MGG-stained · 250×250 px · bone marrow smear:
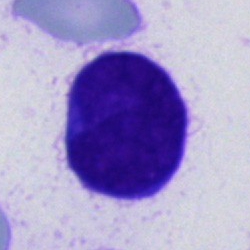 Cell: unidentifiable cell.